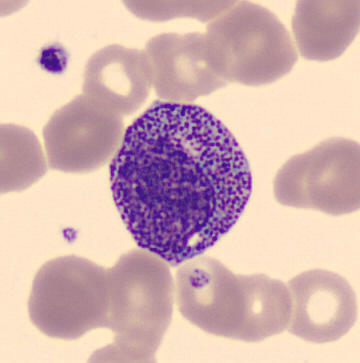

The morphological class is promyelocyte.